Bone marrow smear:
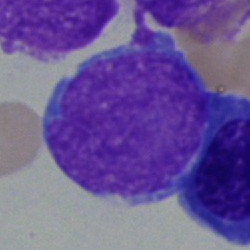 Showing a blast.